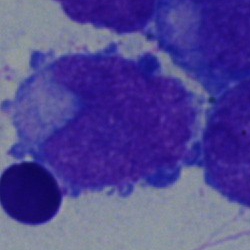
Specimen: bone marrow aspirate smear.
Morphological class: blast cell.